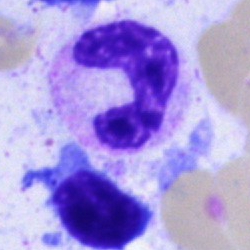 Classification = band neutrophil.